Peripheral blood smear.
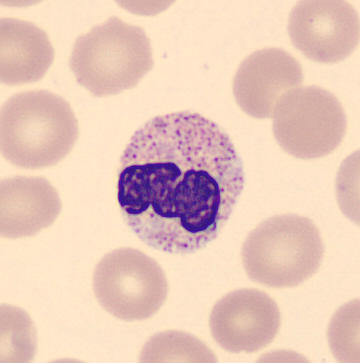

Specimen: peripheral blood smear.
Morphological class: polymorphonuclear neutrophil.
Lineage: myeloid.